Bone marrow aspirate smear.
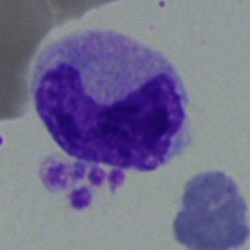Showing a monocyte.